Bone marrow aspirate smear; cropped around one cell — 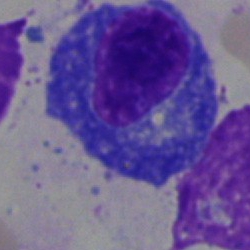Cell type = plasma cell.